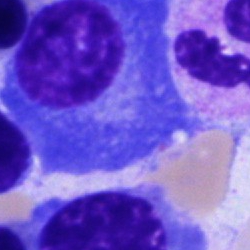

Q: What is the morphological classification of this cell?
A: A plasma cell.